Bone marrow aspirate smear; 250 by 250 pixels; 40× objective, oil immersion: 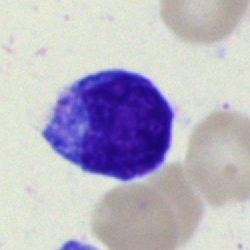

Cell type: lymphocyte.